Bone marrow smear; 40× oil immersion
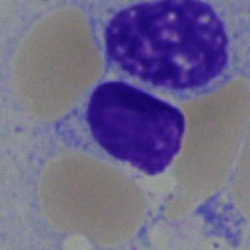
Lymphocyte.